40× objective, oil immersion · bone marrow aspirate smear · single-cell crop — 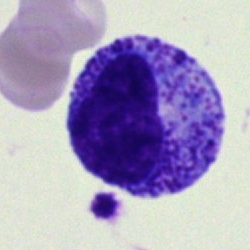

The cell type is promyelocyte.